Bone marrow smear:
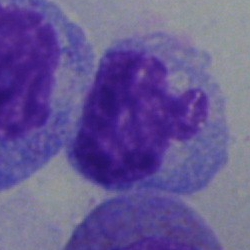

This is a monocyte.